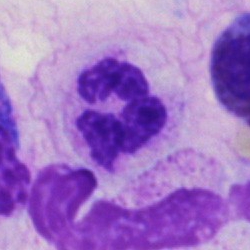

Cell at the center identified as a neutrophil (segmented).